Bone marrow smear
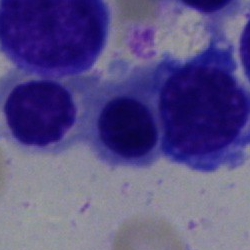
Showing a nucleated red cell.